Bone marrow smear
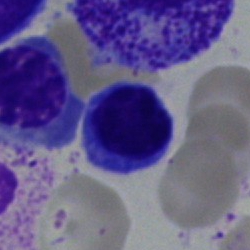Lymphocyte.